Bone marrow aspirate smear:
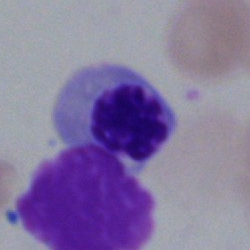Q: What type of cell is this?
A: A nucleated red blood cell.